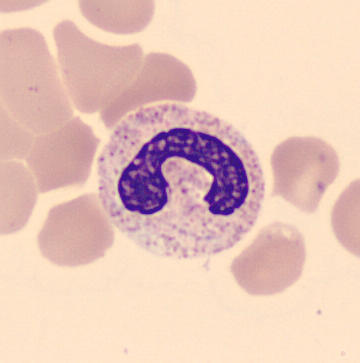 Acquisition: Peripheral blood smear; cell of interest centered in the field. Morphology consistent with a band-form neutrophil.